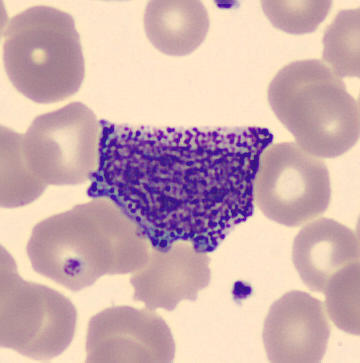
Specimen: peripheral blood smear.
Classification: progranulocyte.
Lineage: myeloid.